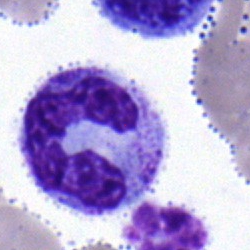

Impression → monocyte.